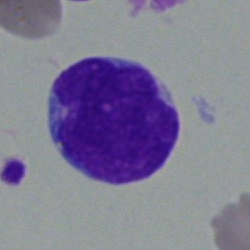
Showing a blast.